250×250; 40× oil immersion; bone marrow aspirate smear
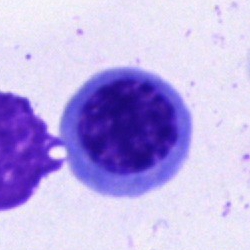Showing a nucleated red blood cell.